Bone marrow smear — 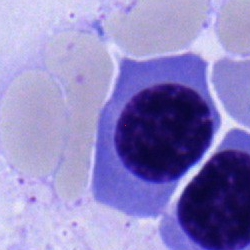 Morphology → nucleated red blood cell.